Bone marrow aspirate smear · 40× objective, oil immersion · May-Grünwald-Giemsa/Pappenheim stain: 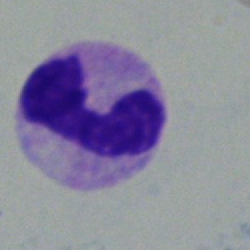
A band-form neutrophil.